Bone marrow smear
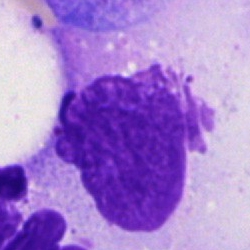

Cell type — artefact.